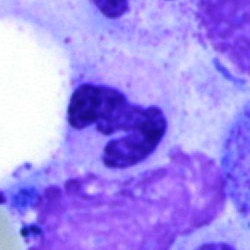 The cell shown is a neutrophil (segmented).